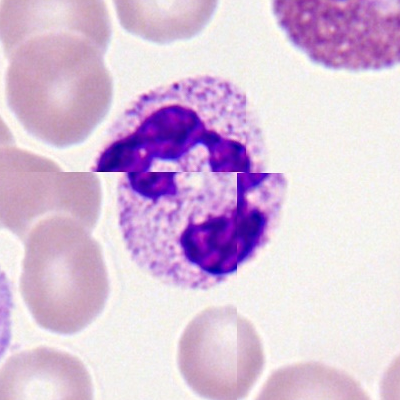

Peripheral blood smear showing a segmented neutrophil.